Bone marrow smear.
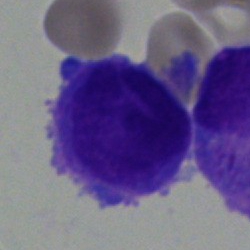

The cell shown is a promyelocyte.